Bone marrow aspirate smear — 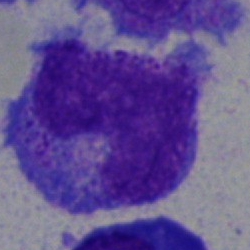
Q: What type of cell is this?
A: This is a monocyte.